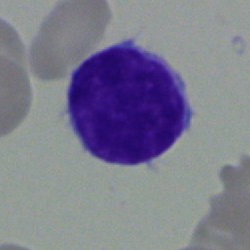Cell at the center identified as a lymphocyte.